Bone marrow aspirate smear.
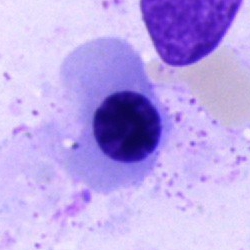Specimen: bone marrow aspirate smear.
Cell: erythroblast.
Lineage: erythroid.